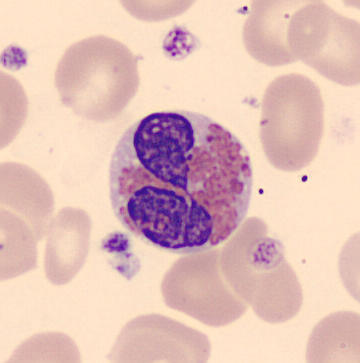Morphological class: eosinophilic granulocyte. Acquisition: Peripheral blood film.